Bone marrow smear; 40× objective, oil immersion; single-cell crop:
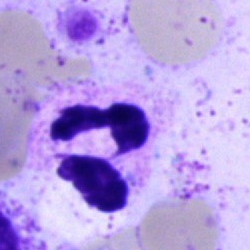
Neutrophil (segmented).